Bone marrow smear.
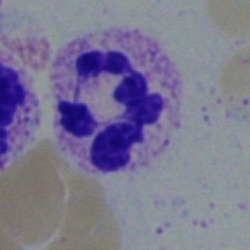
Morphological class: polymorphonuclear neutrophil.